May-Grünwald-Giemsa stain · 40× oil immersion · bone marrow smear
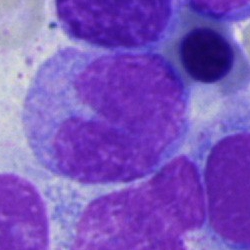
The cell shown is a monocyte.